Bone marrow aspirate smear · 40× oil immersion
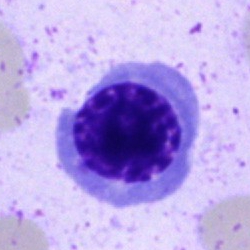 Morphological class — nucleated red blood cell.